250×250 px. Bone marrow aspirate smear:
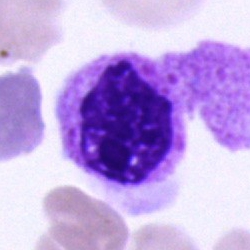

Impression → neutrophil (segmented).